250×250 px; bone marrow smear: 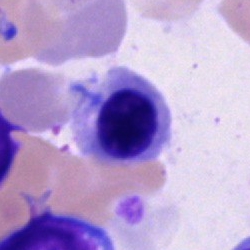
Specimen: bone marrow smear.
Cell type: erythroblast.